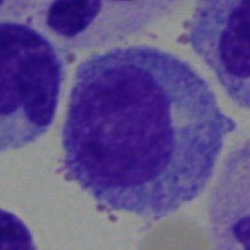 A promyelocyte on a bone marrow smear.